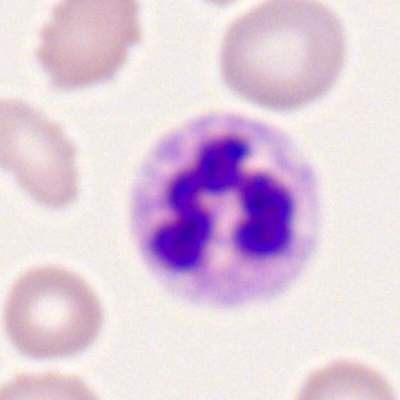
Specimen: peripheral blood film.
Classification: neutrophil (segmented).
Lineage: myeloid.